Bone marrow smear:
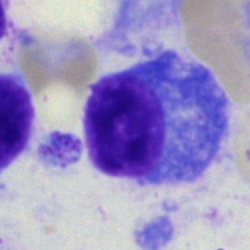 Impression → plasmacyte.